Bone marrow smear; single-cell crop; brightfield microscopy, 40× oil immersion:
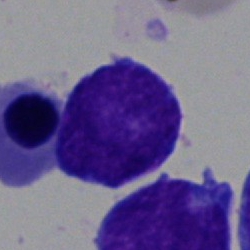

Blast cell.